Peripheral blood film:
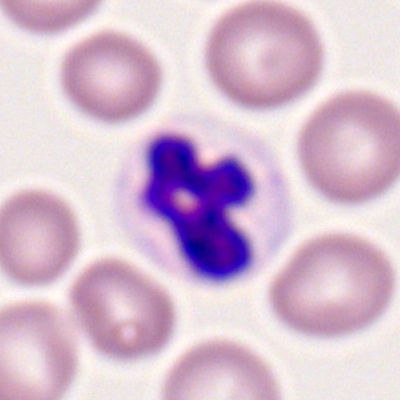The cell type is polymorphonuclear neutrophil.